Bone marrow smear — 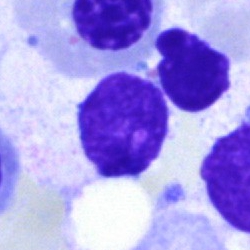

Impression → artefact.